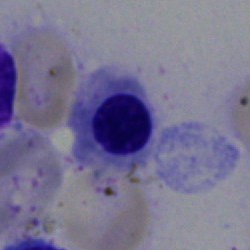 {"cell_type": "erythroblast", "lineage": "erythroid"}